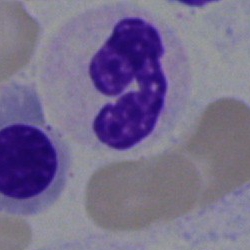
Cell at the center identified as a neutrophil (segmented).